Brightfield, 40× oil-immersion objective; image size 250×250; bone marrow aspirate smear:
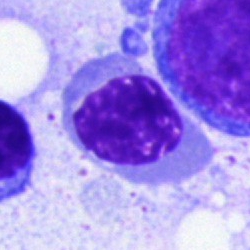
Morphology consistent with a nucleated red blood cell.